Bone marrow aspirate smear; image size 250×250:
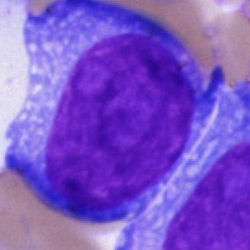Q: Which cell type is shown here?
A: A blast.